Bone marrow aspirate smear.
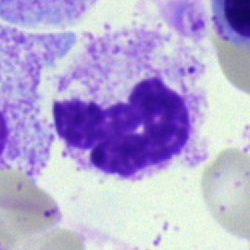Morphology → polymorphonuclear neutrophil.